Field centered on one cell. Bone marrow aspirate smear.
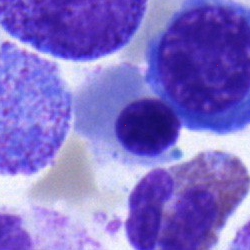Morphology consistent with an erythroblast.